Bone marrow aspirate smear.
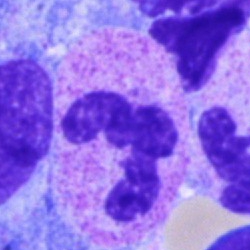 Classification: segmented neutrophil.